Bone marrow aspirate smear:
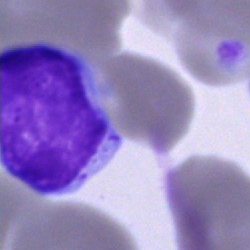
Q: Identify the cell.
A: This is a lymphocyte.